Bone marrow aspirate smear; 40× oil immersion; 250×250
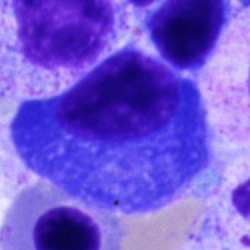 A plasma cell.